Bone marrow smear — 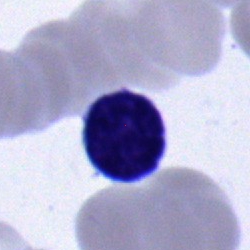 Q: What type of cell is this?
A: Lymphocyte.